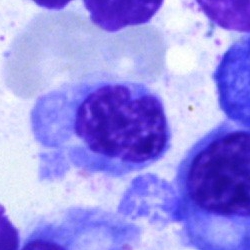
Morphological class: nucleated red blood cell.